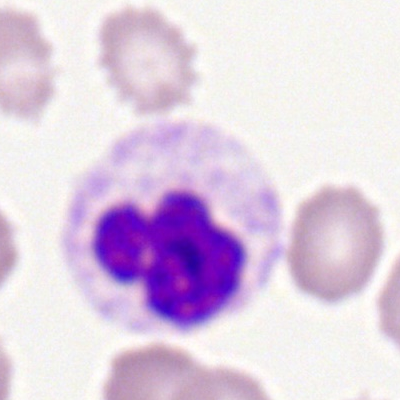Morphology consistent with a segmented neutrophil.